Image size 250×250; May-Grünwald-Giemsa stain; bone marrow smear: 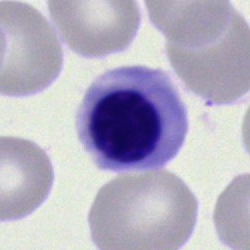

Morphology consistent with a nucleated red blood cell.